Bone marrow aspirate smear — 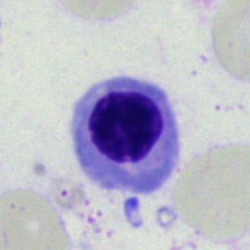 Q: Identify the cell.
A: A normoblast.